Bone marrow aspirate smear:
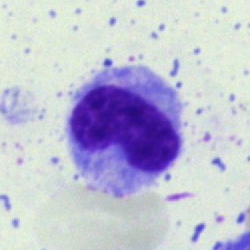
Cell — metamyelocyte.